Bone marrow smear; 40× oil immersion.
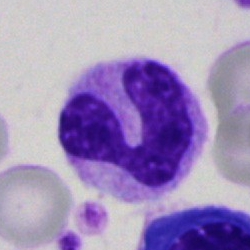
Specimen: bone marrow smear.
Classification: band neutrophil.
Lineage: myeloid.